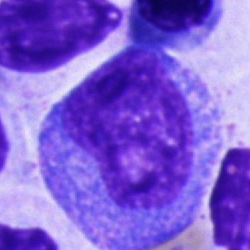

{"cell_type": "promyelocyte", "lineage": "myeloid"}